Field centered on one cell; bone marrow aspirate smear; May-Grünwald-Giemsa stain
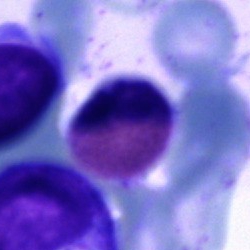

Q: What is the morphological classification of this cell?
A: This is an eosinophilic granulocyte.